Single-cell crop · bone marrow smear — 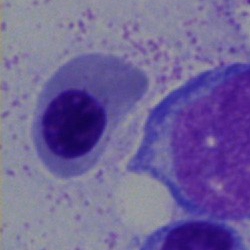Nucleated red blood cell.